Peripheral blood smear.
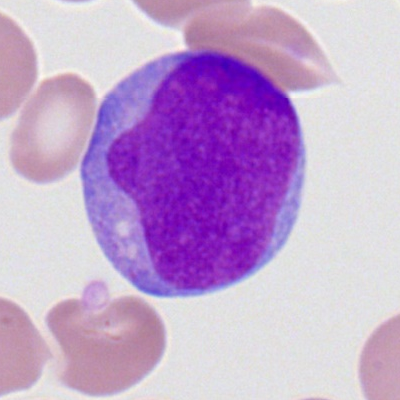 Q: Which cell type is shown here?
A: It is a myeloid blast.